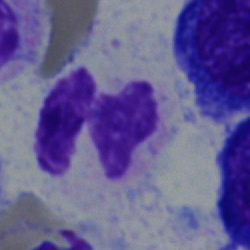

Q: What cell is this?
A: This is a segmented neutrophil.